MGG-stained. Bone marrow smear. Brightfield, 40× oil-immersion objective:
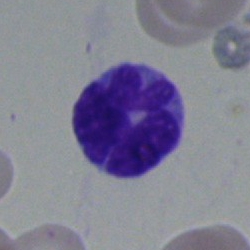

Specimen: bone marrow aspirate smear.
Cell: monocyte.